Bone marrow aspirate smear.
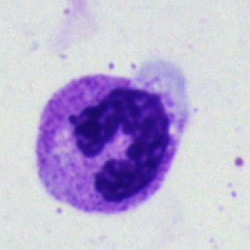

Morphology — segmented neutrophil.